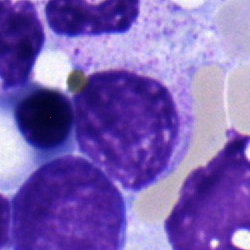 Cell — myelocyte.